Bone marrow smear; cell of interest centered in the field; 40× objective, oil immersion
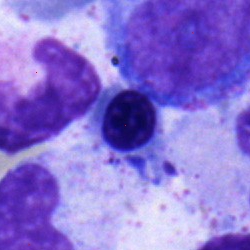Cell type = nucleated red blood cell.